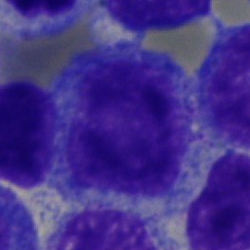
{"cell_type": "progranulocyte", "lineage": "myeloid"}